Image size 250×250. Bone marrow aspirate smear. Field centered on one cell:
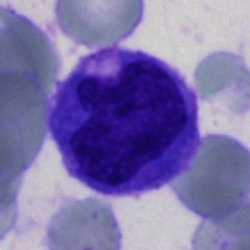
Impression → monocyte.